Bone marrow aspirate smear
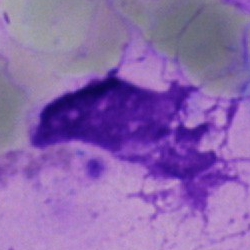
Morphology — artefact.